Peripheral blood smear · single-cell crop.
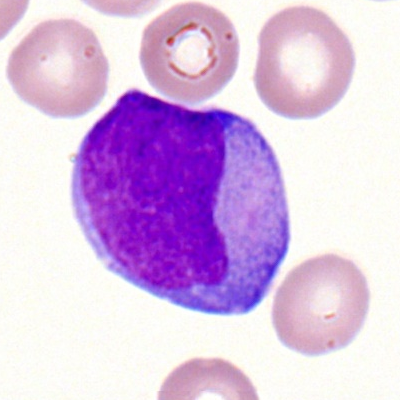Q: Which cell type is shown here?
A: It is a myeloid blast.